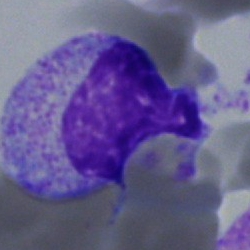Specimen: bone marrow smear.
Morphological class: myelocyte.